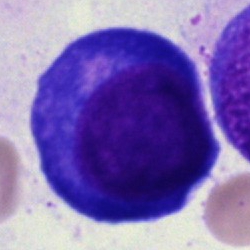Classification — nucleated red blood cell.